Bone marrow smear
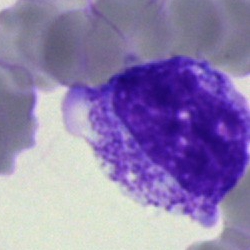Cell at the center identified as a myelocyte.